Bone marrow smear: 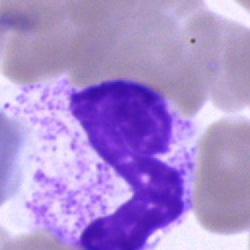 Q: What is the morphological classification of this cell?
A: It is a polymorphonuclear neutrophil.